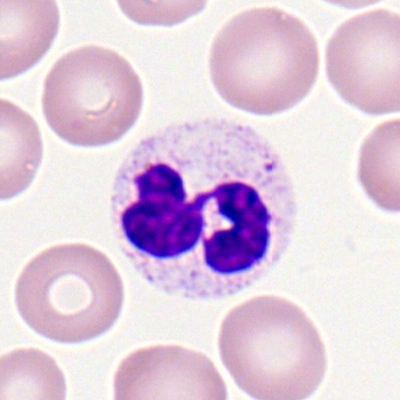This is a neutrophil (segmented).